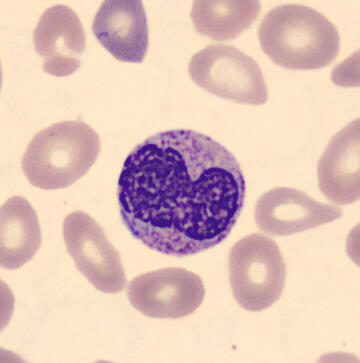 Q: What type of cell is this?
A: It is a metamyelocyte.
Image: Peripheral blood film.